Field centered on one cell; peripheral blood smear — 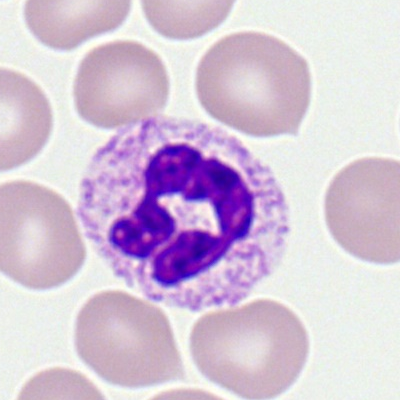
Q: What type of cell is this?
A: Neutrophil (segmented).